Field centered on one cell · bone marrow smear
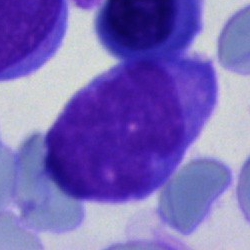Q: What type of cell is this?
A: It is a blast cell.